Bone marrow smear:
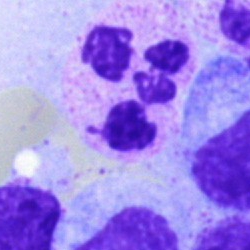 The cell type is neutrophil (segmented).